Bone marrow smear.
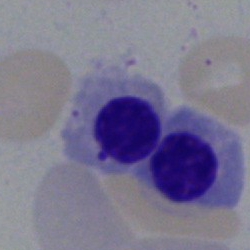The cell type is erythroblast.